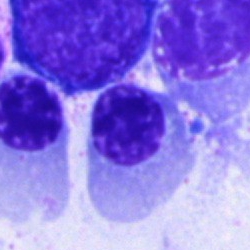Single-cell crop from a bone marrow smear: nucleated red blood cell.